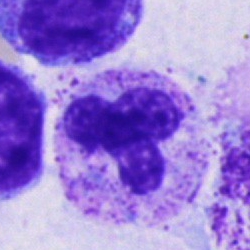
A polymorphonuclear neutrophil.